Peripheral blood smear
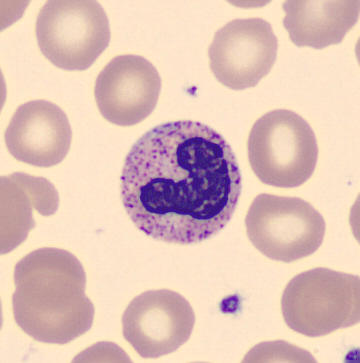
Specimen: peripheral blood smear.
Cell: band-form neutrophil.
Lineage: myeloid.